Bone marrow aspirate smear. Cell of interest centered in the field — 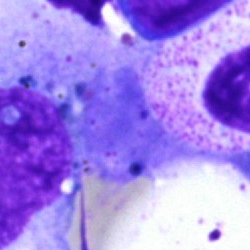 An artifact.